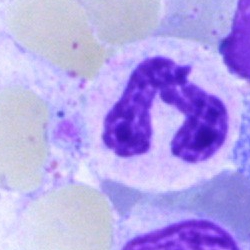 Cell — neutrophil (segmented).